Romanowsky-type stain · peripheral blood smear:
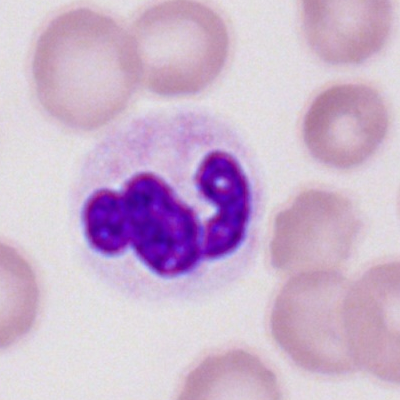 Q: What is the morphological classification of this cell?
A: Neutrophil (segmented).